May-Grünwald-Giemsa stain · bone marrow aspirate smear:
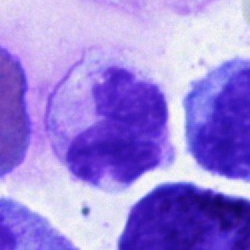 Impression — neutrophil (segmented).